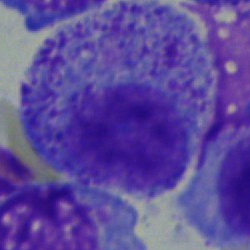
Impression — myelocyte.